Bone marrow smear.
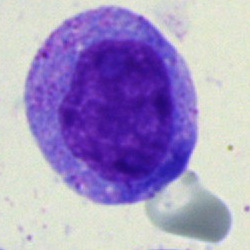

A promyelocyte.